Pappenheim-stained · bone marrow aspirate smear: 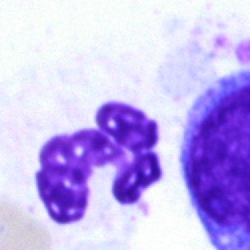

Morphological class — polymorphonuclear neutrophil.